Bone marrow aspirate smear.
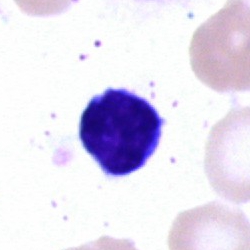

The morphological class is lymphocyte.